Bone marrow smear: 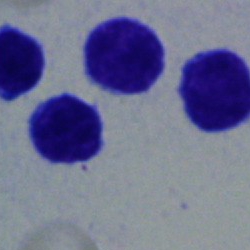

Morphology consistent with a lymphocyte.